250 by 250 pixels. Bone marrow aspirate smear. Brightfield, 40× oil-immersion objective: 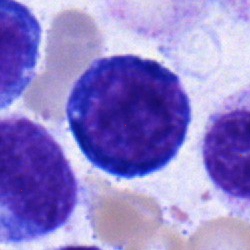Q: What is shown here?
A: It is a band neutrophil.